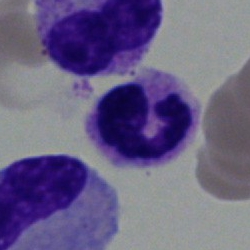The cell shown is a neutrophil (segmented).